Bone marrow smear
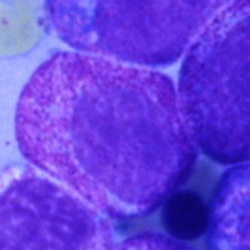

Cell at the center identified as a myelocyte.